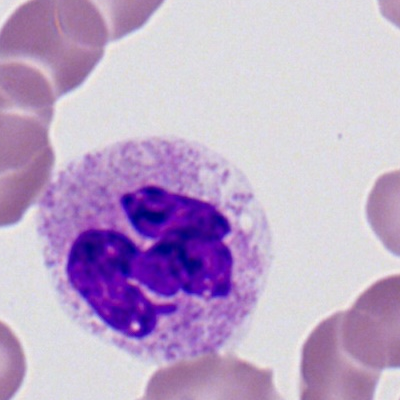

Showing a segmented neutrophil.